Peripheral blood film; Romanowsky-type stain: 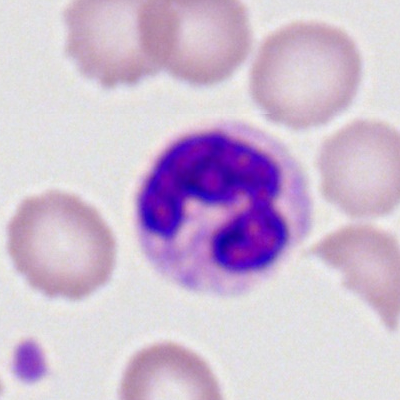

A neutrophil (segmented).